Bone marrow aspirate smear.
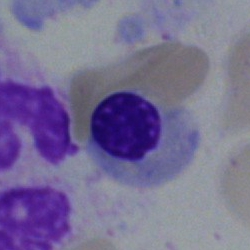

Morphology consistent with a nucleated red cell.